Bone marrow smear:
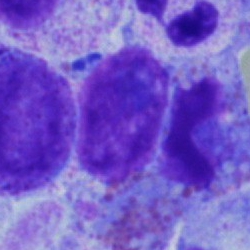Classification — progranulocyte.